Bone marrow aspirate smear. 250 by 250 pixels. Single-cell crop
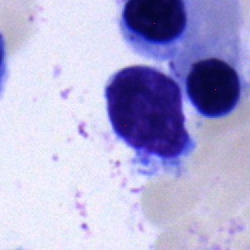 A lymphocyte.